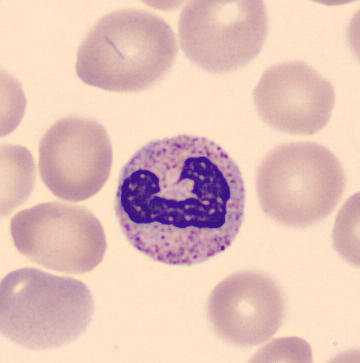Impression → band-form neutrophil.